Romanowsky stain. Peripheral blood smear.
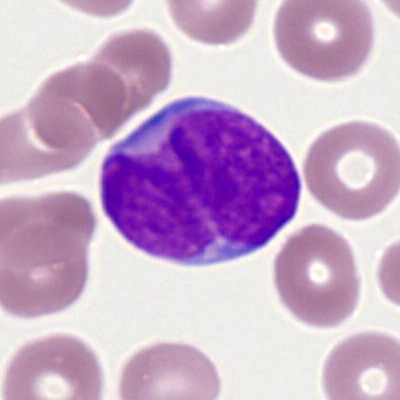
Myeloblast.